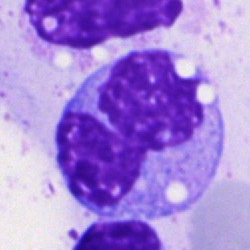Classification = monocyte.